Bone marrow aspirate smear — 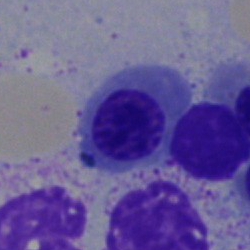

{"cell_type": "nucleated red cell", "lineage": "erythroid"}